Bone marrow smear; single-cell crop; brightfield, 40× oil-immersion objective — 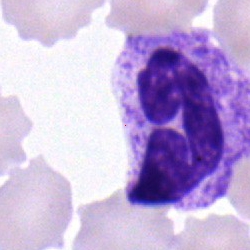 Showing a stab cell.